Peripheral blood film; brightfield, 100× oil-immersion objective — 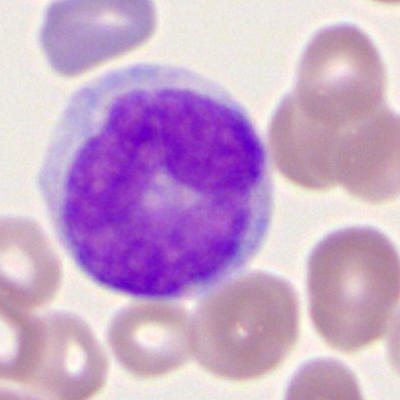

Specimen: peripheral blood smear.
Cell: monocyte.
Lineage: myeloid.